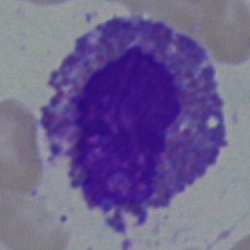
Classification = eosinophil.